Cell of interest centered in the field · bone marrow smear · 40× oil immersion.
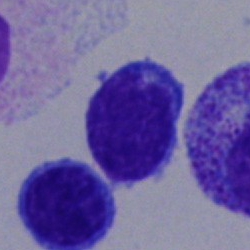A lymphocyte.